Bone marrow aspirate smear · 250×250 px · brightfield, 40× oil-immersion objective: 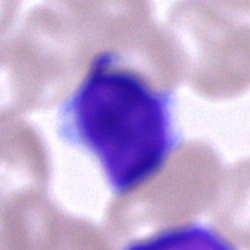

Q: What cell is this?
A: This is a lymphocyte.